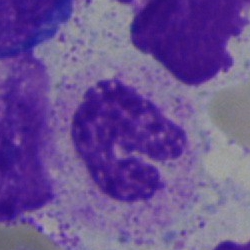Classification — neutrophil (segmented).